Bone marrow smear: 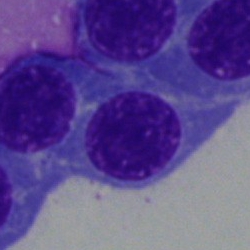

{"cell_type": "nucleated red cell", "lineage": "erythroid"}